Bone marrow smear
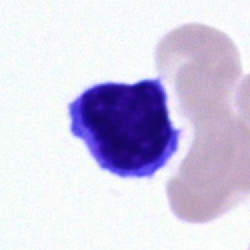This is a lymphocyte.